Bone marrow aspirate smear — 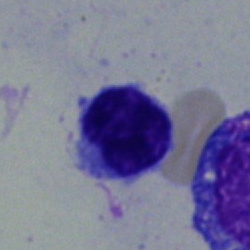

The cell shown is a lymphocyte.